400 by 400 pixels; peripheral blood smear — 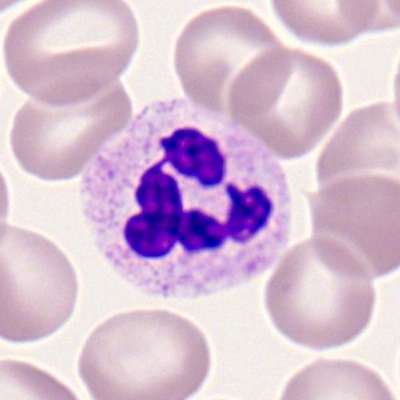The cell type is polymorphonuclear neutrophil.